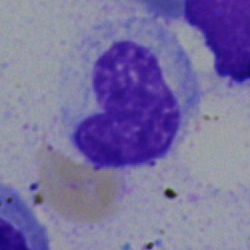Morphological class: stab cell.